Bone marrow aspirate smear — 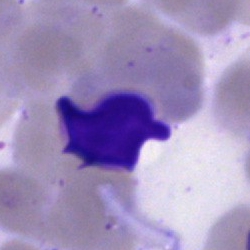
Artefact.